250 by 250 pixels. Bone marrow smear. Cell of interest centered in the field: 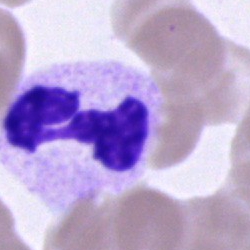 A segmented neutrophil.